MGG-stained; bone marrow smear.
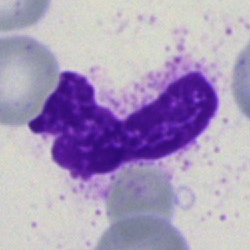
Morphology consistent with an artifact.